Peripheral blood film:
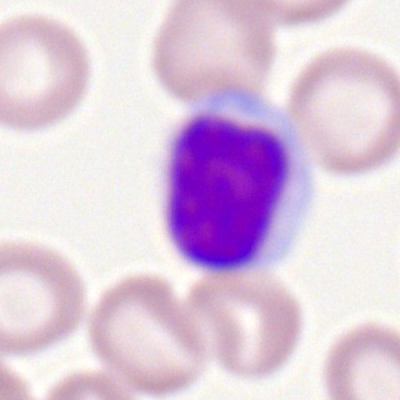 Q: Which cell type is shown here?
A: It is a lymphocyte.